Peripheral blood smear:
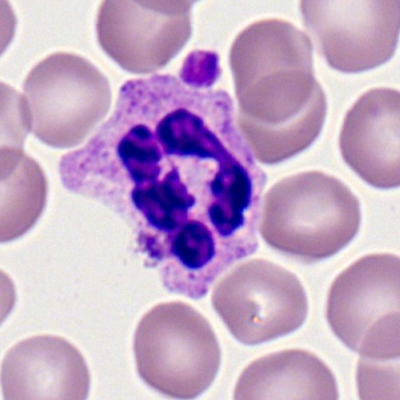
The cell shown is a segmented neutrophil.